Bone marrow aspirate smear
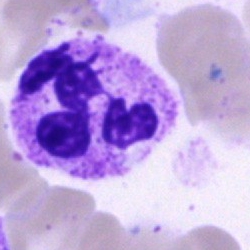

{"cell_type": "segmented neutrophil"}